Peripheral blood smear
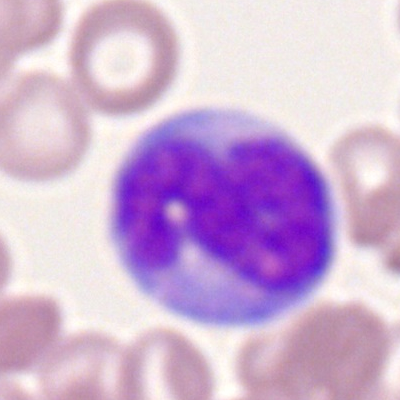The cell shown is a monocyte.